Bone marrow aspirate smear.
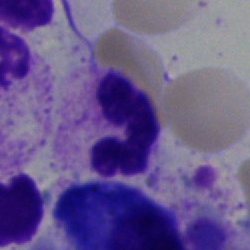 The cell shown is a polymorphonuclear neutrophil.